Bone marrow smear. May-Grünwald-Giemsa/Pappenheim stain:
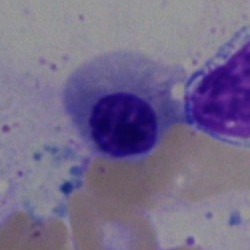
{"cell_type": "normoblast", "lineage": "erythroid"}